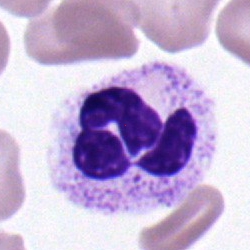
Specimen: bone marrow smear.
Cell type: neutrophil (segmented).